Single-cell crop; bone marrow aspirate smear.
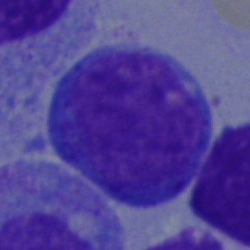Q: What type of cell is this?
A: This is a lymphocyte.